Bone marrow smear — 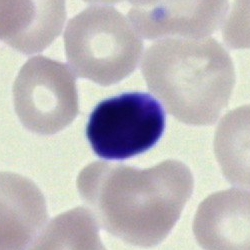

A lymphocyte.